Bone marrow aspirate smear. 250×250.
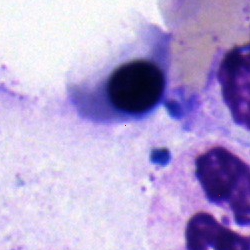
Morphology → nucleated red cell.